Bone marrow smear · 250 by 250 pixels.
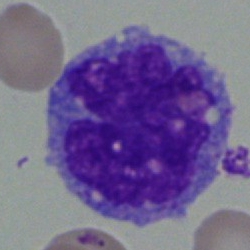
A monocyte.